Bone marrow aspirate smear. May-Grünwald-Giemsa stain.
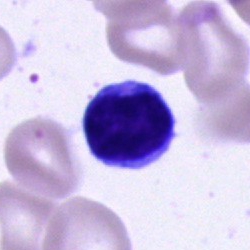
{"cell_type": "lymphocyte"}